Bone marrow aspirate smear · MGG-stained — 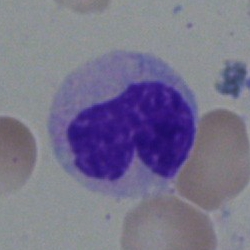 Morphology — metamyelocyte.